Bone marrow smear
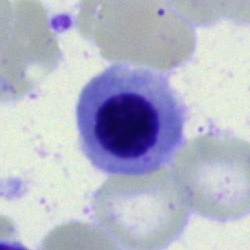The cell shown is an erythroblast.